Bone marrow aspirate smear — 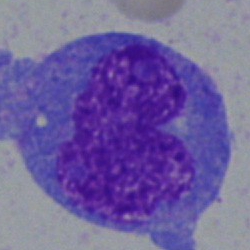

Specimen: bone marrow smear.
Cell: blast.